May-Grünwald-Giemsa/Pappenheim stain · single-cell crop · bone marrow aspirate smear — 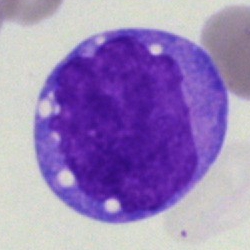Morphology — blast cell.